May-Grünwald-Giemsa stain; bone marrow smear; 250×250:
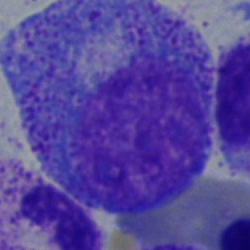 Q: What type of cell is this?
A: It is a progranulocyte.